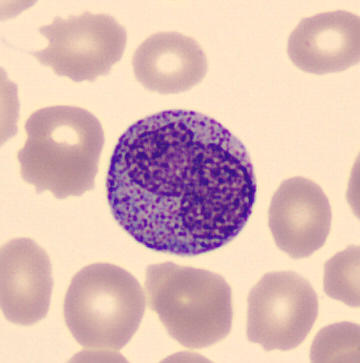 Peripheral blood film, cell at the center — promyelocyte.